Pappenheim-stained · bone marrow smear: 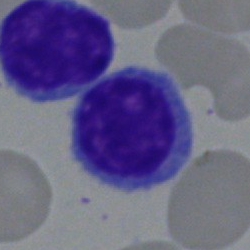 Specimen: bone marrow smear.
Morphological class: lymphocyte.
Lineage: lymphoid.